Bone marrow smear. 250×250. MGG-stained — 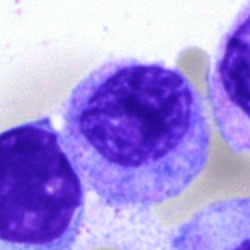 This is a myelocyte.